Bone marrow smear. 250×250 — 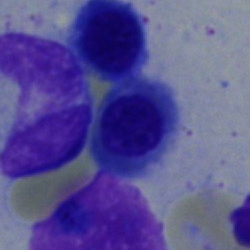A nucleated red cell.